Brightfield, 40× oil-immersion objective · bone marrow smear.
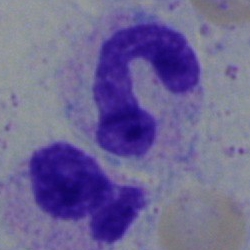

Cell: neutrophil (band).